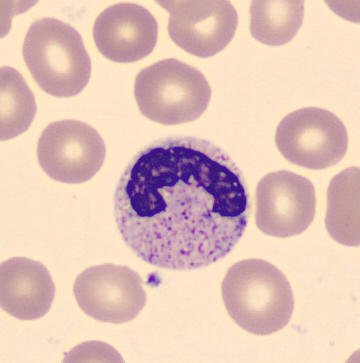Specimen: peripheral blood smear.
Classification: neutrophil (band).
Lineage: myeloid.